Bone marrow aspirate smear · 40× oil immersion
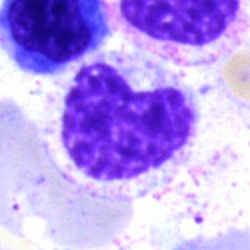
This is a metamyelocyte.